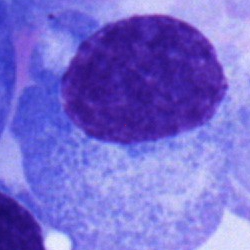Single-cell crop from a bone marrow smear: plasma cell.